Bone marrow smear: 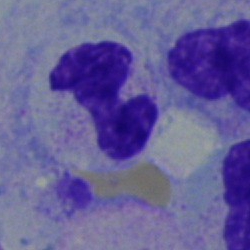 Classification = neutrophil (segmented).